Bone marrow aspirate smear · MGG-stained
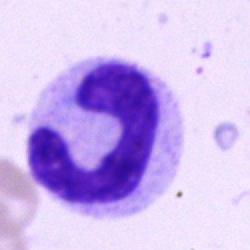

Classification: neutrophil (band).